MGG-stained. Bone marrow smear — 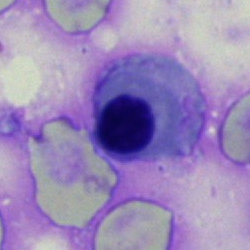
Cell = normoblast.